Brightfield microscopy, 40× oil immersion. Bone marrow aspirate smear. Cropped around one cell — 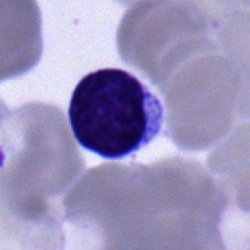 Q: What type of cell is this?
A: This is a lymphocyte.